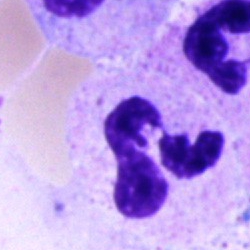

The cell shown is a neutrophil (segmented).